Bone marrow smear: 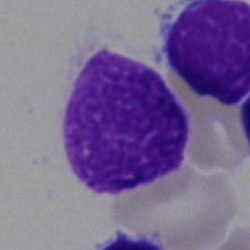The cell shown is an artifact.